Bone marrow aspirate smear: 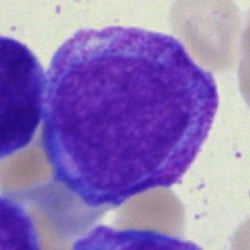Impression — progranulocyte.